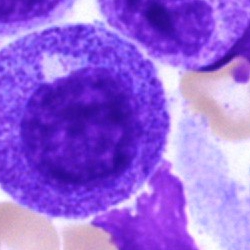 Morphology — promyelocyte.